MGG-stained. Cropped around one cell. Bone marrow aspirate smear:
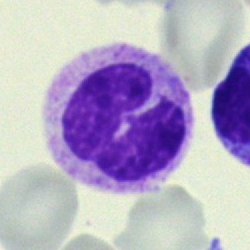Specimen: bone marrow smear.
Cell type: segmented neutrophil.
Lineage: myeloid.